Bone marrow aspirate smear
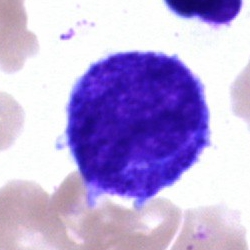

Specimen: bone marrow smear.
Cell: promyelocyte.